Bone marrow smear.
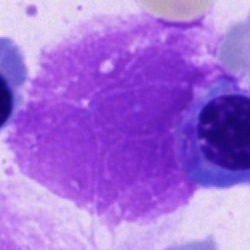 Q: What is shown here?
A: This is an artifact.